Bone marrow aspirate smear: 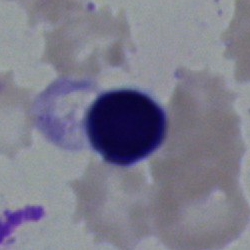 {"cell_type": "lymphocyte"}